Bone marrow smear.
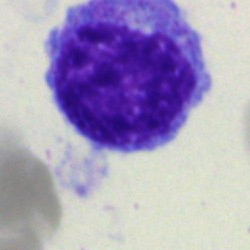Morphological class — blast.